Bone marrow aspirate smear · 250×250 px · cropped around one cell
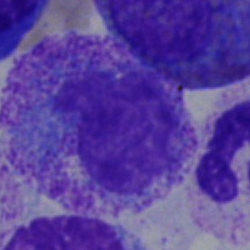

Cell at the center identified as a promyelocyte.